250×250 px; bone marrow aspirate smear; field centered on one cell:
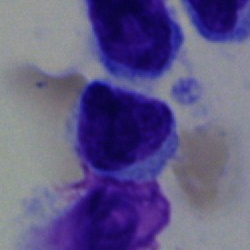 Lymphocyte.